Bone marrow smear — 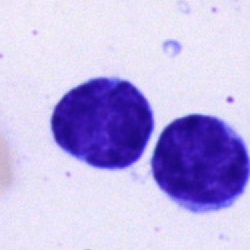A lymphocyte.